Bone marrow smear · 250×250 — 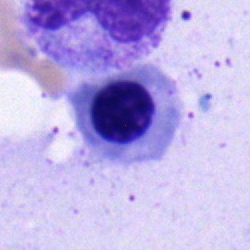Q: Which cell type is shown here?
A: Nucleated red blood cell.